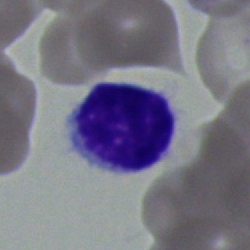Q: What is shown here?
A: This is a lymphocyte.